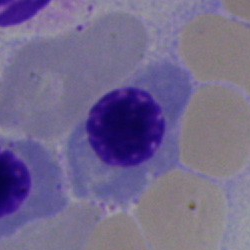
A nucleated red blood cell on a bone marrow smear.